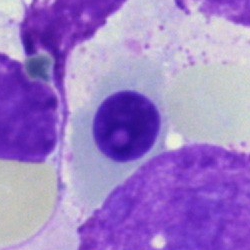

Morphology — nucleated red blood cell.